Peripheral blood smear. 100× oil immersion, 14.14 px/µm. Cropped around one cell: 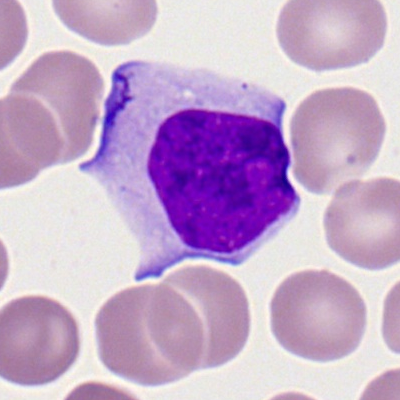
A lymphocyte.